Bone marrow smear.
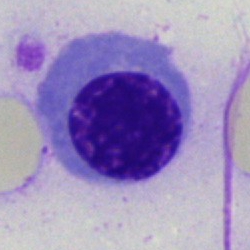Cell at the center identified as an erythroblast.